Bone marrow smear.
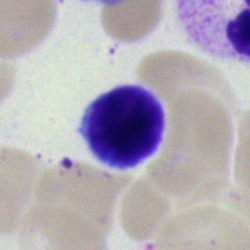
Classification = lymphocyte.